Bone marrow smear: 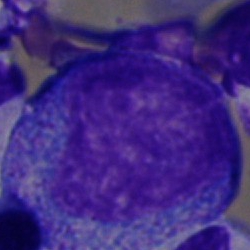

Morphology consistent with a promyelocyte.